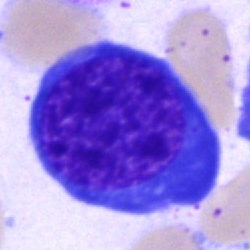
Classification = nucleated red cell.